May-Grünwald-Giemsa/Pappenheim stain. Bone marrow smear: 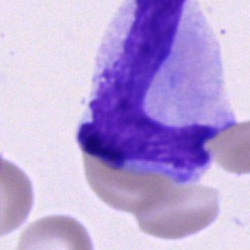An unidentifiable cell.